Bone marrow aspirate smear
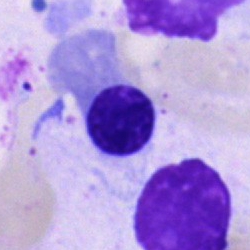 Morphological class = nucleated red cell.